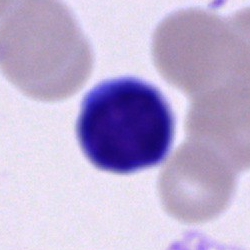 Classification = lymphocyte.